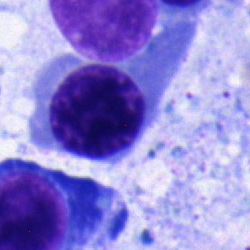
This is a normoblast.